250 by 250 pixels; bone marrow smear; Pappenheim-stained — 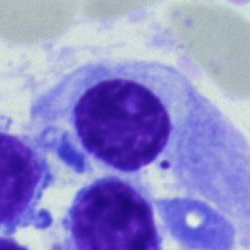

Morphology — plasma cell.